Romanowsky-stained. Peripheral blood smear:
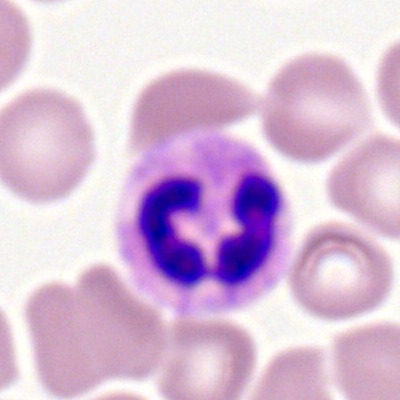

Specimen: peripheral blood smear.
Morphological class: neutrophil (segmented).
Lineage: myeloid.